Single-cell crop. Bone marrow smear. Brightfield, 40× oil-immersion objective:
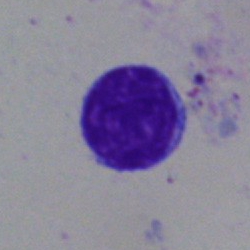
The morphological class is lymphocyte.